Bone marrow smear.
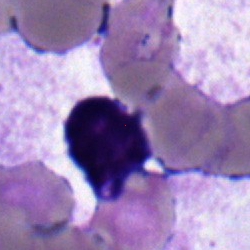Specimen: bone marrow smear.
Cell: lymphocyte.
Lineage: lymphoid.